Bone marrow aspirate smear
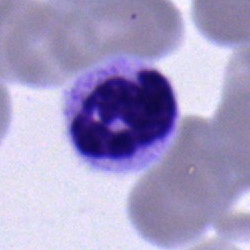
Morphological class = segmented neutrophil.